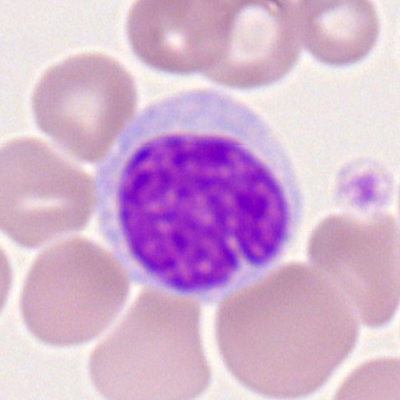Monocyte.